Peripheral blood film · image size 400×400 · field centered on one cell — 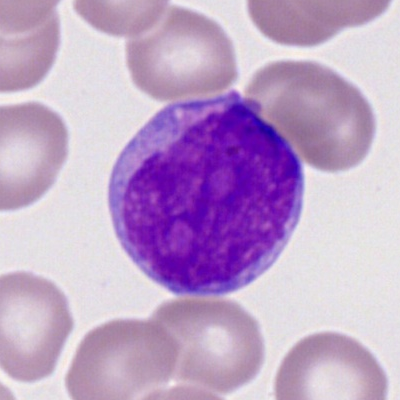 Q: What type of cell is this?
A: It is a myeloblast.